Peripheral blood smear · 100× oil immersion, 14.14 px/µm
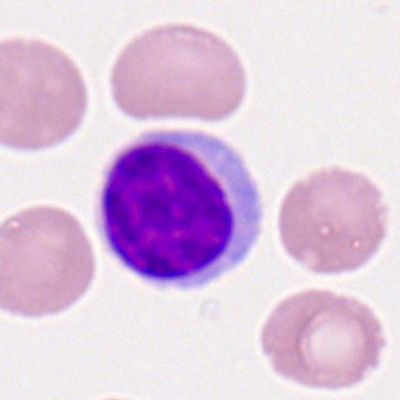

The cell shown is a lymphocyte.